May-Grünwald-Giemsa stain; bone marrow aspirate smear — 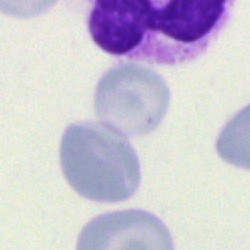 Cell at the center identified as an artifact.